Bone marrow aspirate smear:
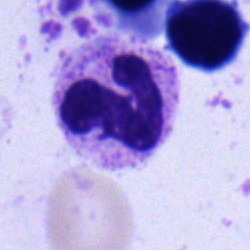The cell shown is a band neutrophil.